Bone marrow aspirate smear.
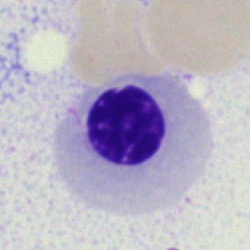
Morphology consistent with a nucleated red blood cell.